Bone marrow smear: 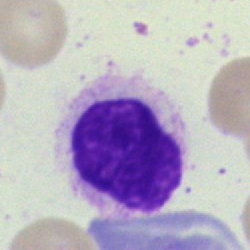

Morphology consistent with an artifact.